Bone marrow aspirate smear.
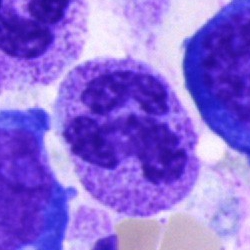
{"cell_type": "segmented neutrophil"}